Bone marrow aspirate smear:
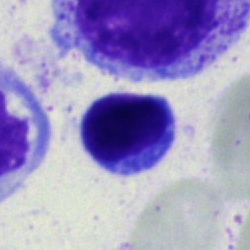 Cell type = lymphocyte.